Bone marrow smear:
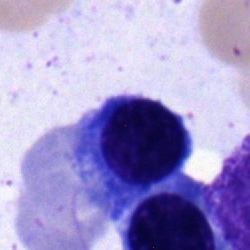Classification = band-form neutrophil.